Cell of interest centered in the field · MGG-stained · bone marrow aspirate smear
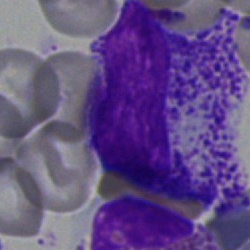 The cell shown is a myelocyte.